Bone marrow smear:
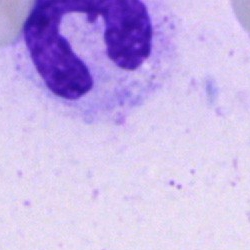 Q: What is shown here?
A: A band-form neutrophil.